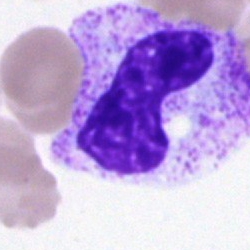

Classification: neutrophil (band).